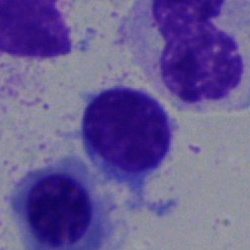

The cell shown is a lymphocyte.